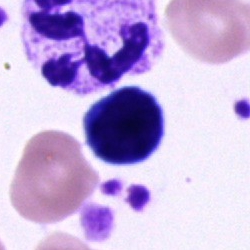Bone marrow smear showing an unidentifiable cell.